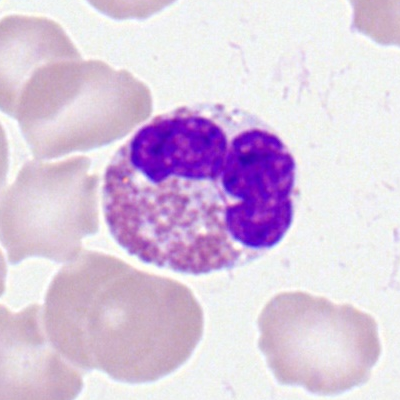

Specimen: peripheral blood film.
Cell type: eosinophilic granulocyte.